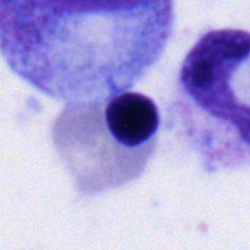Normoblast.